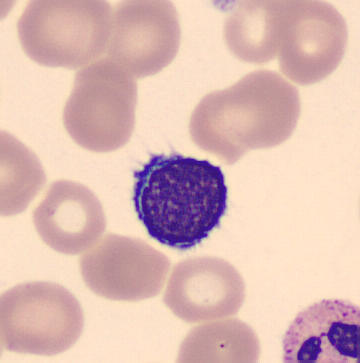Field centered on one cell · peripheral blood smear.
Morphology consistent with a lymphocyte.